Bone marrow smear: 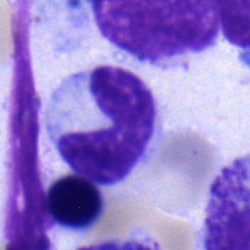 Morphological class — neutrophil (band).